Bone marrow smear.
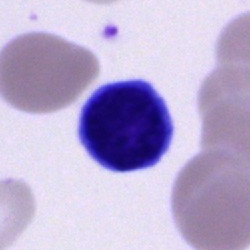 A lymphocyte.